Bone marrow smear.
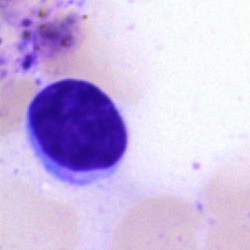Morphological class — lymphocyte.